Bone marrow aspirate smear · field centered on one cell:
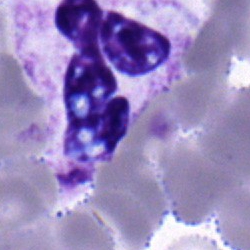 Cell — polymorphonuclear neutrophil.